Bone marrow aspirate smear. 40× objective, oil immersion. Cell of interest centered in the field
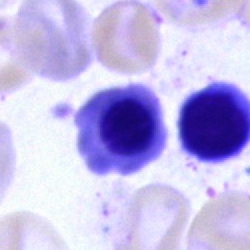 {"cell_type": "normoblast"}